Bone marrow smear; single-cell crop:
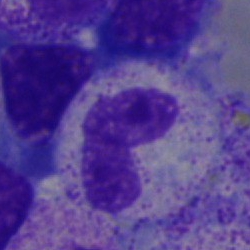Morphology consistent with a stab cell.